Bone marrow smear; single-cell crop
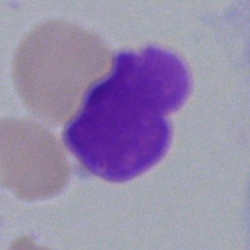Morphology consistent with an artefact.